Bone marrow aspirate smear. May-Grünwald-Giemsa/Pappenheim stain: 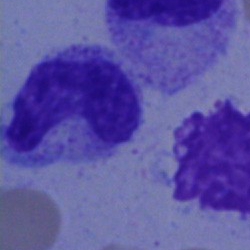 Cell = band neutrophil.